Bone marrow aspirate smear.
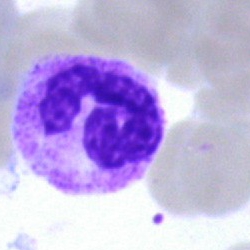
A polymorphonuclear neutrophil.